40× oil immersion · bone marrow aspirate smear
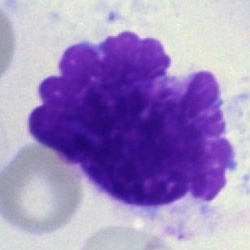 Artefact.